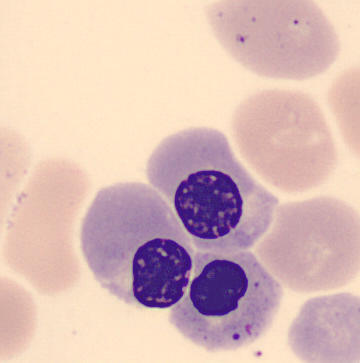

Preparation: Peripheral blood smear. Classification — nucleated red blood cell.